Bone marrow smear: 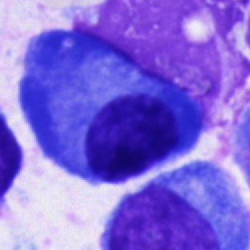Classification: plasmacyte.